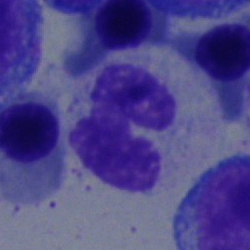

Classification: stab cell.